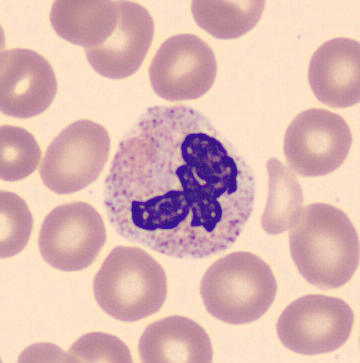
Q: Which cell type is shown here?
A: This is a neutrophil (segmented).
Preparation: Peripheral blood film. Imaged on a CellaVision DM96 analyser.